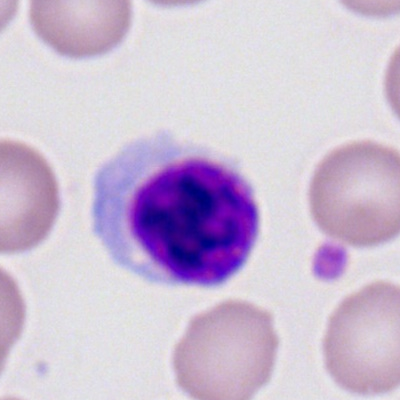
This is a lymphocyte.